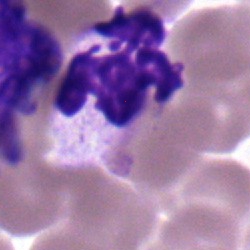Bone marrow aspirate smear, cell at the center — segmented neutrophil.